Peripheral blood film; Romanowsky stain
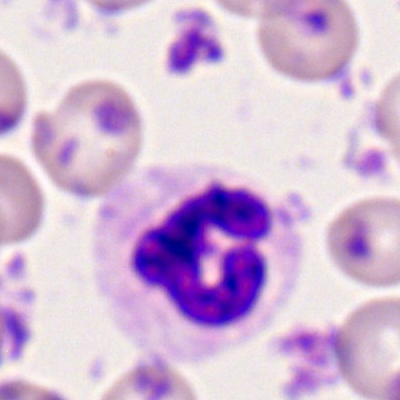

Cell — segmented neutrophil.